Romanowsky-stained · peripheral blood smear · M8 digital microscope (Precipoint), 100× oil immersion
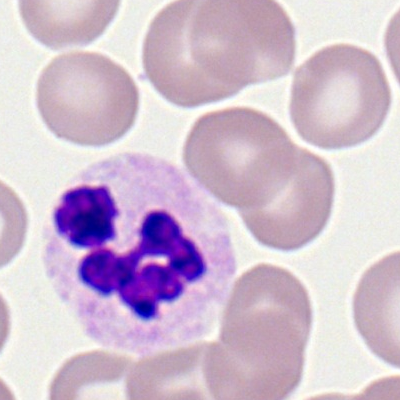

Morphology — neutrophil (segmented).